Bone marrow aspirate smear:
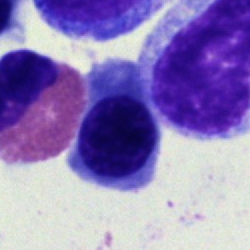

Q: What type of cell is this?
A: It is a nucleated red cell.